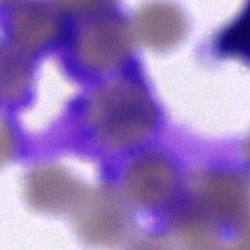

Specimen: bone marrow aspirate smear.
Classification: artefact.